Peripheral blood smear · 400 by 400 pixels:
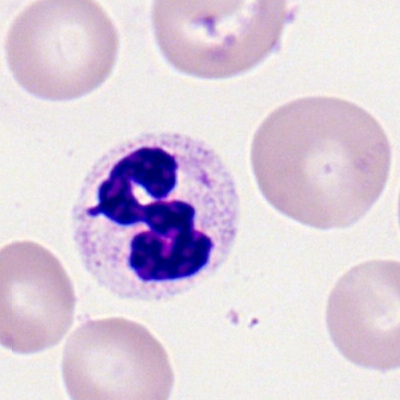
Q: What type of cell is this?
A: This is a neutrophil (segmented).